Pappenheim-stained · bone marrow smear:
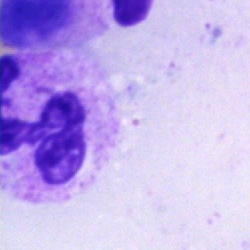

Morphological class — neutrophil (segmented).